Bone marrow aspirate smear:
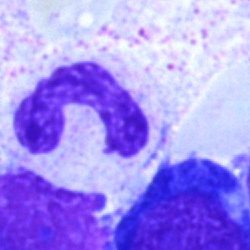

Cell = neutrophil (segmented).